Bone marrow smear
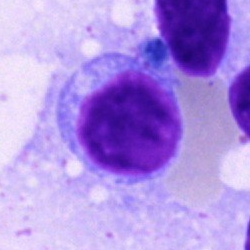Q: Which cell type is shown here?
A: A lymphocyte.